Peripheral blood smear · Romanowsky stain:
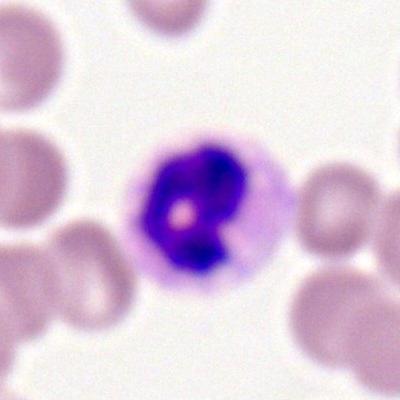 Morphology consistent with a polymorphonuclear neutrophil.